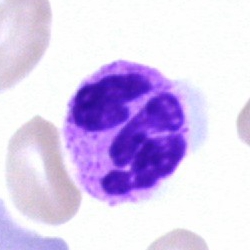 {"cell_type": "neutrophil (segmented)"}